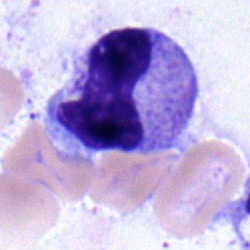 {"cell_type": "metamyelocyte", "lineage": "myeloid"}